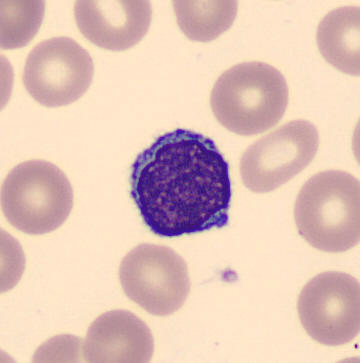
Peripheral blood film.

The morphological class is lymphocyte.